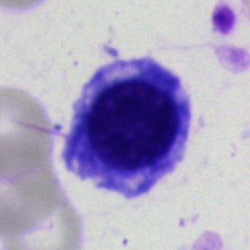

Morphology → erythroblast.